Peripheral blood smear: 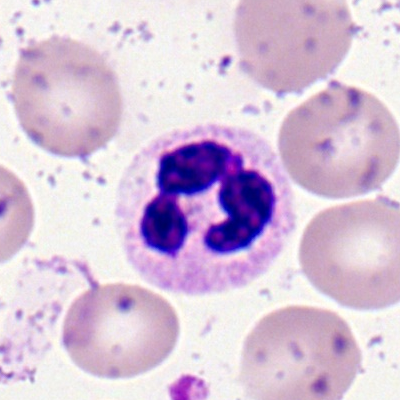 Q: What is the morphological classification of this cell?
A: This is a segmented neutrophil.